Bone marrow aspirate smear:
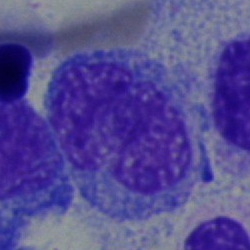

Q: Identify the cell.
A: It is a monocyte.